40× objective, oil immersion. Bone marrow aspirate smear.
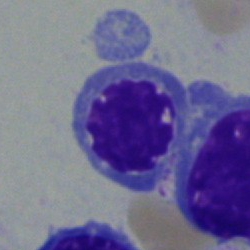

Morphology → normoblast.